May-Grünwald-Giemsa stain; bone marrow aspirate smear: 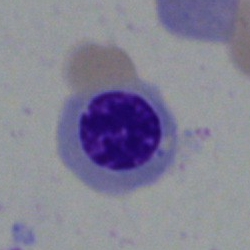

Cell = nucleated red cell.